Bone marrow aspirate smear — 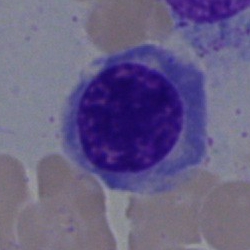{"cell_type": "normoblast", "lineage": "erythroid"}